Bone marrow smear · cropped around one cell:
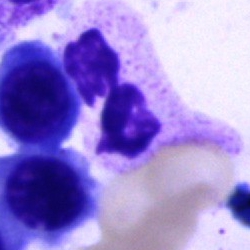
Specimen: bone marrow smear.
Morphological class: segmented neutrophil.